Bone marrow aspirate smear — 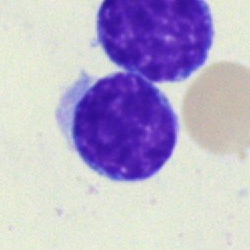 This is a lymphocyte.